Peripheral blood smear.
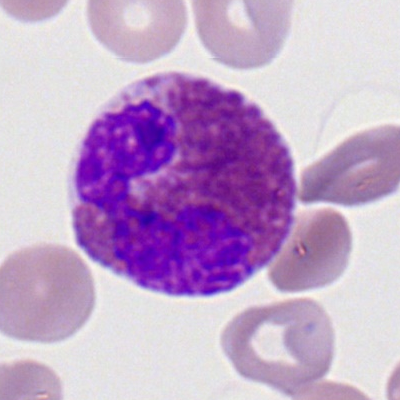 The morphological class is eosinophil.